250×250 px · bone marrow aspirate smear:
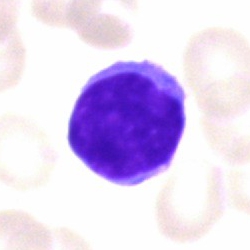

Q: What type of cell is this?
A: Lymphocyte.